Bone marrow smear · 40× objective, oil immersion: 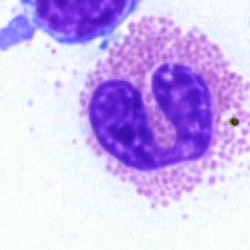Q: What cell is this?
A: It is an eosinophilic granulocyte.